Cropped around one cell; bone marrow smear; MGG-stained: 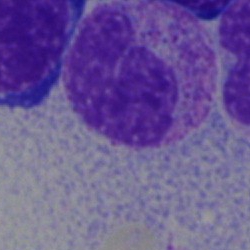
Metamyelocyte.